Bone marrow aspirate smear.
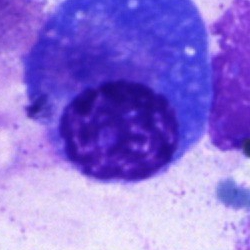

Morphology → plasma cell.